Bone marrow smear:
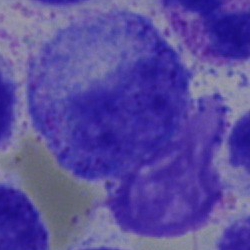

Specimen: bone marrow smear.
Classification: promyelocyte.
Lineage: myeloid.